Bone marrow smear.
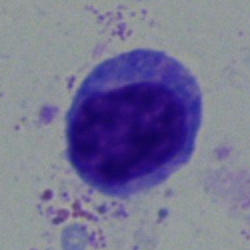 The cell shown is a monocyte.